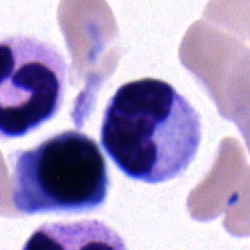
Showing a metamyelocyte.